Bone marrow aspirate smear.
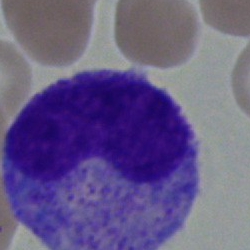
The cell is metamyelocyte.